Bone marrow aspirate smear
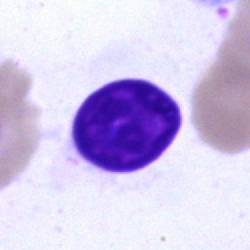 Showing a lymphocyte.